Peripheral blood film: 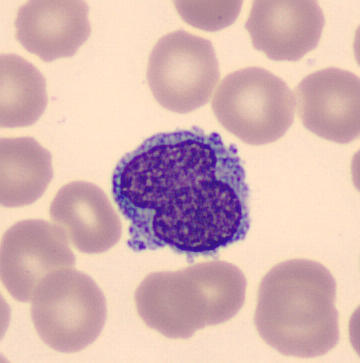

{"cell_type": "monocyte"}